250×250 px. Bone marrow aspirate smear: 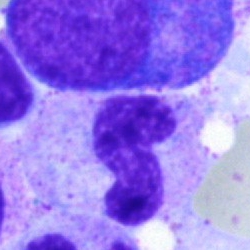
Band neutrophil.